Field centered on one cell; 250 by 250 pixels; bone marrow aspirate smear:
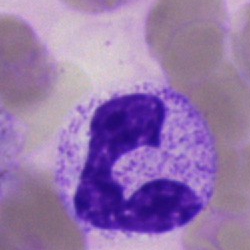

A polymorphonuclear neutrophil.